Bone marrow aspirate smear.
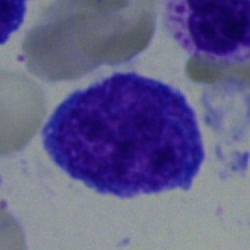
Cell: blast.